May-Grünwald-Giemsa/Pappenheim stain; 250×250; bone marrow aspirate smear:
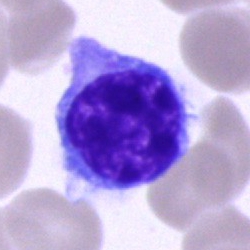
Showing a lymphocyte.